Bone marrow smear — 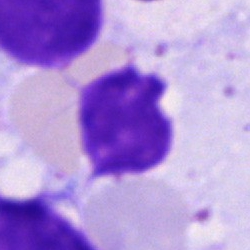 Cell type — artifact.